Bone marrow aspirate smear — 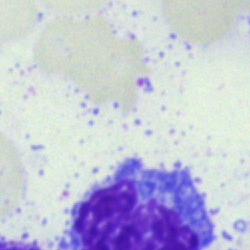

The cell shown is an artefact.